Bone marrow aspirate smear: 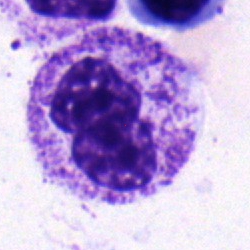

Cell at the center identified as a polymorphonuclear neutrophil.